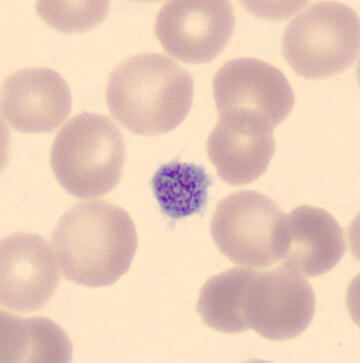
Acquisition: Peripheral blood smear. Showing a thrombocyte.